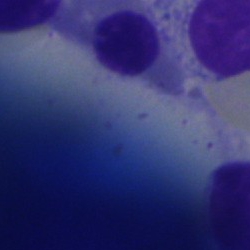
Q: What is shown here?
A: An artefact.